Bone marrow smear: 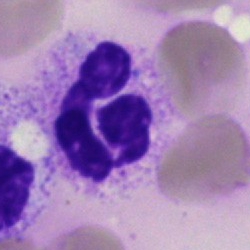

Impression → segmented neutrophil.